Bone marrow aspirate smear:
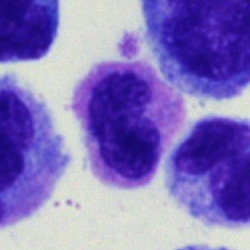The cell type is polymorphonuclear neutrophil.